Bone marrow smear; brightfield microscopy, 40× oil immersion — 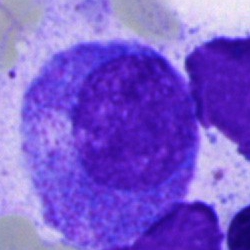Cell type — progranulocyte.